Bone marrow aspirate smear. Brightfield, 40× oil-immersion objective — 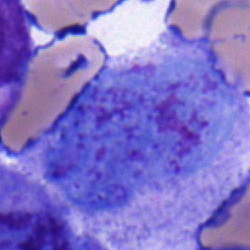

A blast.